Cell of interest centered in the field · bone marrow aspirate smear — 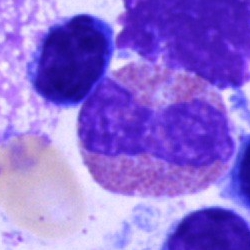 Cell: eosinophil.